Brightfield, 40× oil-immersion objective · bone marrow aspirate smear — 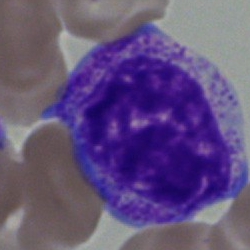The cell type is myelocyte.